Cropped around one cell · 250×250 px · bone marrow smear:
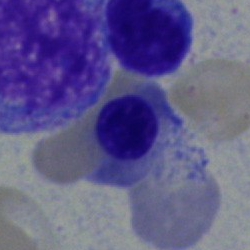 Q: Which cell type is shown here?
A: This is a nucleated red cell.